Bone marrow smear
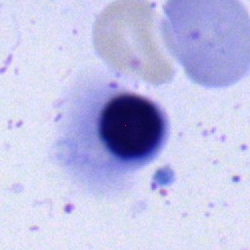 Classification: nucleated red cell.